Field centered on one cell. Bone marrow aspirate smear.
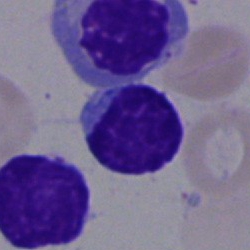
Cell — lymphocyte.